Bone marrow aspirate smear — 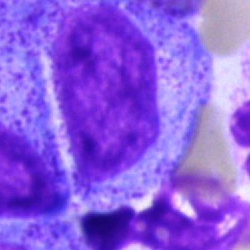
Q: What cell is this?
A: Promyelocyte.